MGG-stained · bone marrow aspirate smear:
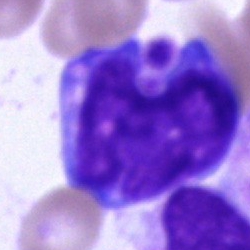 {"cell_type": "blast"}